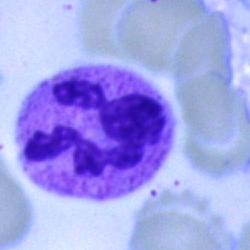 Specimen: bone marrow aspirate smear.
Cell type: polymorphonuclear neutrophil.
Lineage: myeloid.